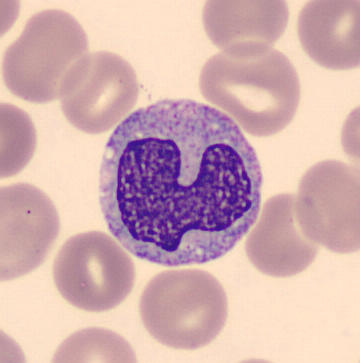

Q: Which cell type is shown here?
A: Monocyte.